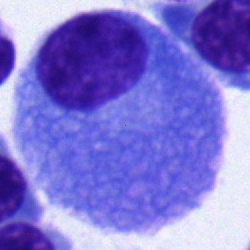Morphology — plasmacyte.